250 by 250 pixels; bone marrow smear:
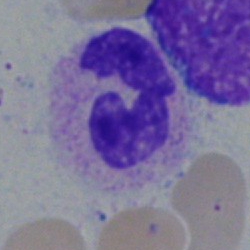 Cell at the center identified as a polymorphonuclear neutrophil.